40× oil immersion. 250×250 px. Bone marrow aspirate smear — 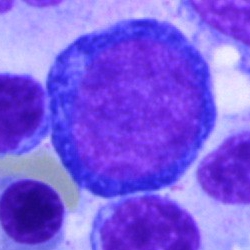 Cell at the center identified as a pronormoblast.